Peripheral blood smear. Romanowsky-stained:
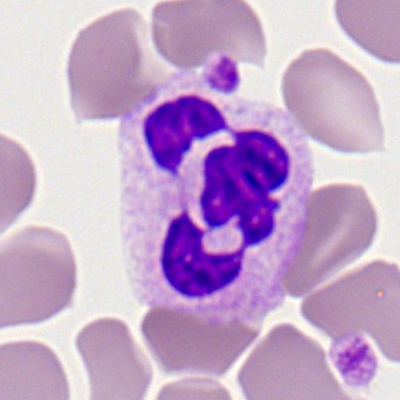

Morphology consistent with a neutrophil (segmented).